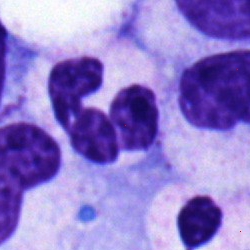

{"cell_type": "neutrophil (segmented)", "lineage": "myeloid"}